May-Grünwald-Giemsa stain · cell of interest centered in the field · bone marrow aspirate smear: 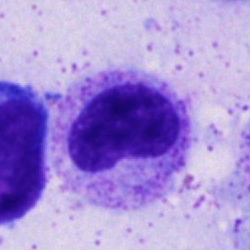 Morphology consistent with a metamyelocyte.